Bone marrow aspirate smear: 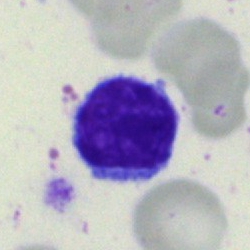The cell shown is a lymphocyte.